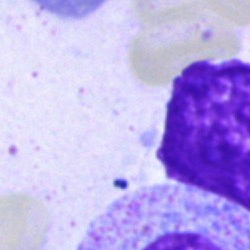

Morphology — artifact.